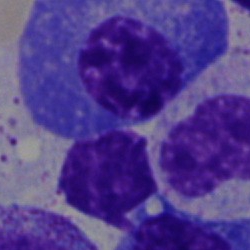Plasma cell.